Pappenheim-stained · bone marrow smear · brightfield microscopy, 40× oil immersion.
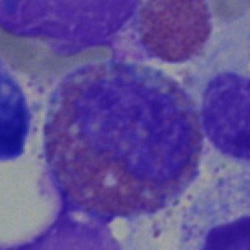

Morphology → eosinophil.